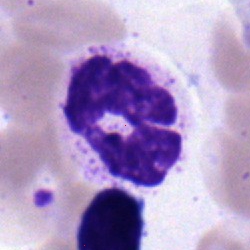The classification is polymorphonuclear neutrophil.